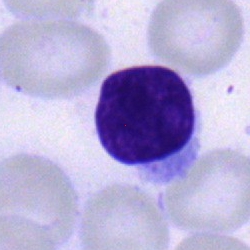

Impression → lymphocyte.